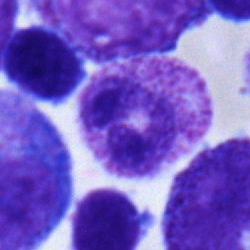

The cell shown is a neutrophil (band).